Bone marrow smear:
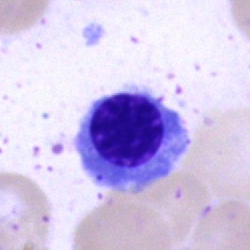
This is a nucleated red cell.